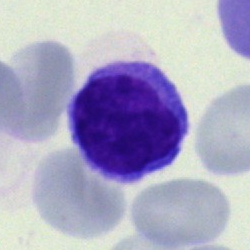Cell at the center identified as a lymphocyte.